Bone marrow smear
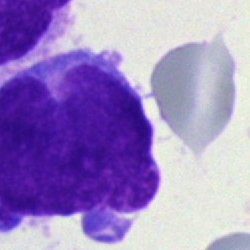

Showing a blast.